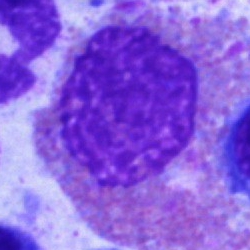

Morphology consistent with an eosinophil.